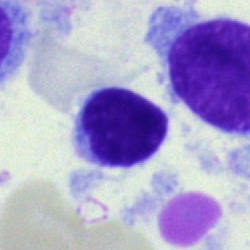 {"cell_type": "lymphocyte"}